Bone marrow aspirate smear. MGG-stained
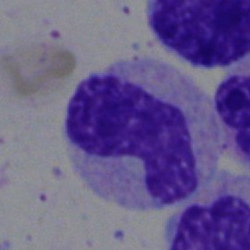 Q: Which cell type is shown here?
A: A band neutrophil.